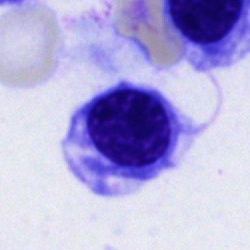

Q: Which cell type is shown here?
A: It is an erythroblast.